Bone marrow aspirate smear — 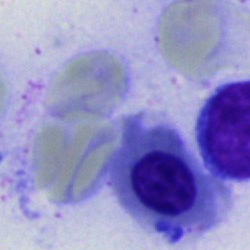 The cell is normoblast.